Bone marrow aspirate smear.
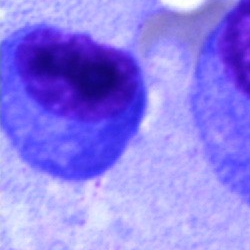 Morphology → plasma cell.